250 by 250 pixels · bone marrow aspirate smear — 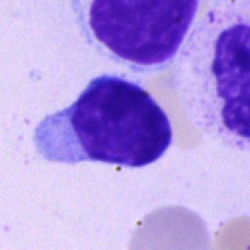 Specimen: bone marrow aspirate smear.
Cell: lymphocyte.